Bone marrow smear. 250 by 250 pixels: 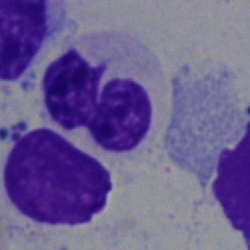
Morphology — polymorphonuclear neutrophil.